Brightfield microscopy, 40× oil immersion; bone marrow smear: 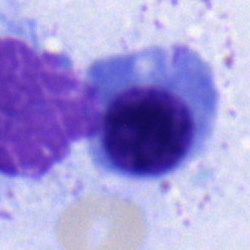

The cell type is normoblast.